Peripheral blood film. 100× oil immersion, 14.14 px/µm.
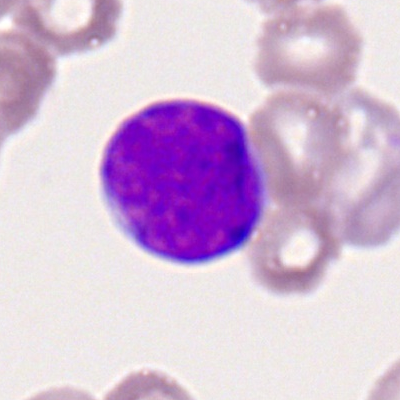
Cell at the center identified as a myeloblast.